Bone marrow smear.
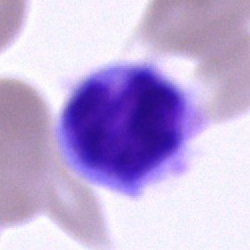 Impression → monocyte.